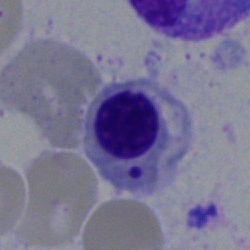Q: Which cell type is shown here?
A: This is a nucleated red cell.